Bone marrow smear · single-cell crop — 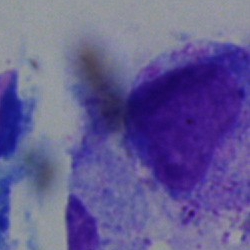

Cell: artifact.